Bone marrow smear — 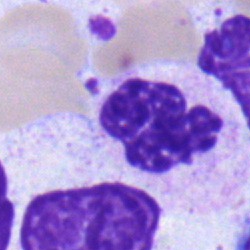
Specimen: bone marrow aspirate smear.
Morphological class: polymorphonuclear neutrophil.
Lineage: myeloid.